Bone marrow smear; 250×250 px; cropped around one cell — 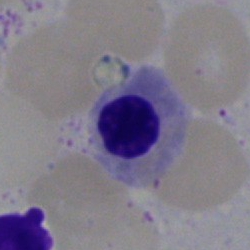This is a nucleated red blood cell.